Bone marrow aspirate smear.
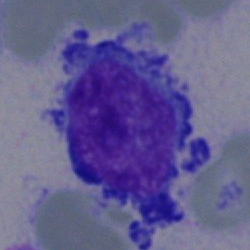 Specimen: bone marrow smear.
Morphological class: lymphocyte.
Lineage: lymphoid.